Peripheral blood smear; 400×400 px: 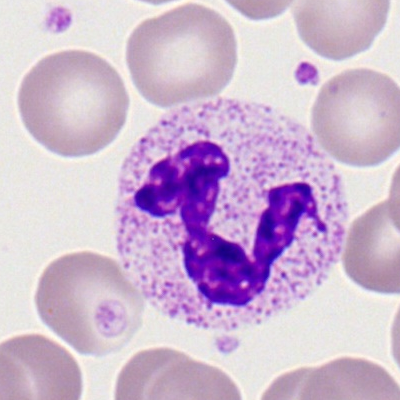 Q: Identify the cell.
A: A polymorphonuclear neutrophil.